Bone marrow smear
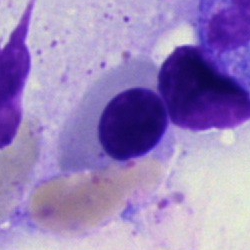 Morphology — nucleated red cell.